Cell of interest centered in the field · bone marrow aspirate smear: 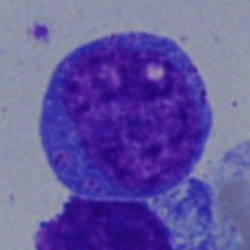{"cell_type": "progranulocyte"}